Cell of interest centered in the field · bone marrow smear: 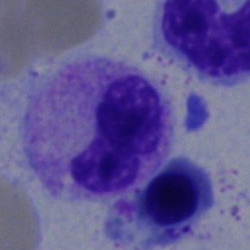Band-form neutrophil.